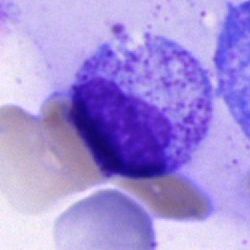
Specimen: bone marrow aspirate smear.
Morphological class: metamyelocyte.